Bone marrow aspirate smear: 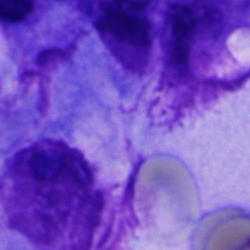

Q: What type of cell is this?
A: An other cell.